Bone marrow aspirate smear — 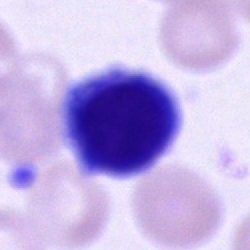

Q: What is the morphological classification of this cell?
A: An unidentifiable cell.